Bone marrow smear · cell of interest centered in the field:
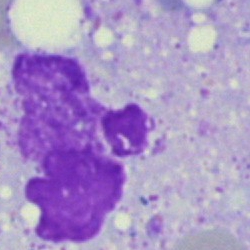 Q: What is shown here?
A: Artefact.